Bone marrow smear. Cropped around one cell — 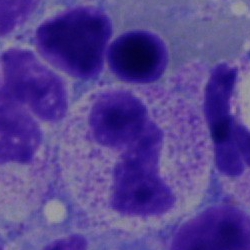 Morphology — neutrophil (segmented).